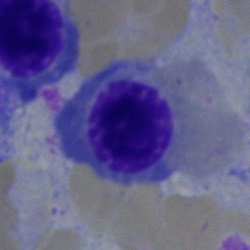

The cell is nucleated red blood cell.